Bone marrow smear — 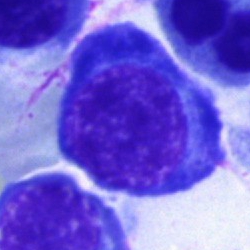The cell shown is a plasmacyte.